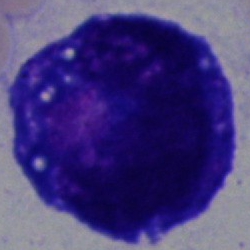 The morphological class is blast cell.